Peripheral blood smear:
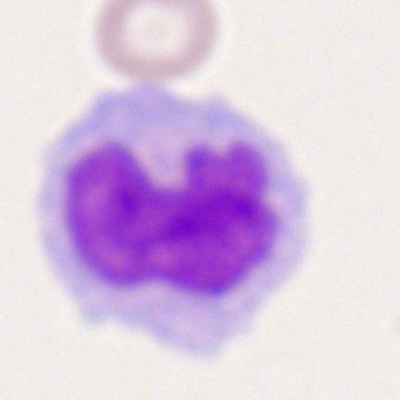

Q: What cell is this?
A: A monocyte.